Bone marrow aspirate smear: 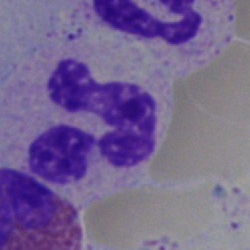
The cell type is polymorphonuclear neutrophil.